Romanowsky stain; peripheral blood smear.
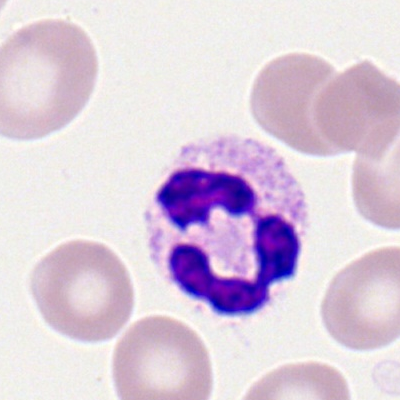

Classification — segmented neutrophil.